Bone marrow smear: 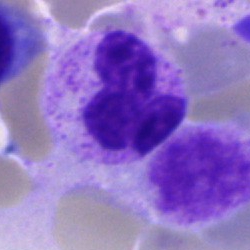
Cell = neutrophil (segmented).